Bone marrow smear:
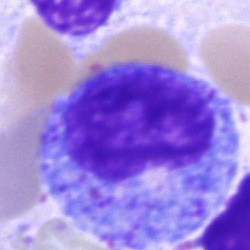
Cell: promyelocyte.